Bone marrow aspirate smear:
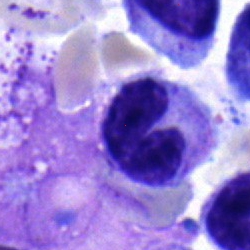 The cell shown is a band neutrophil.